Bone marrow smear:
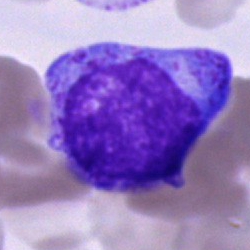

Classification: progranulocyte.